Bone marrow aspirate smear; MGG-stained; 250×250 px:
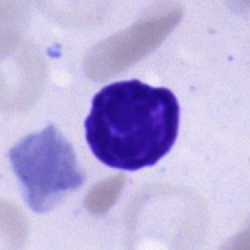
Classification: artifact.